May-Grünwald-Giemsa/Pappenheim stain; bone marrow aspirate smear.
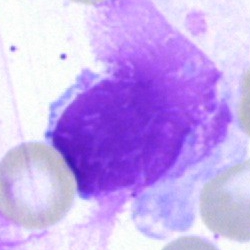
Q: What is shown here?
A: Artifact.